Peripheral blood smear — 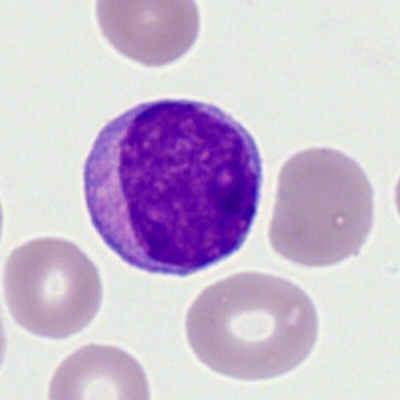

This is a myeloblast.